Bone marrow aspirate smear
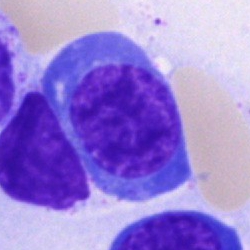

Q: Identify the cell.
A: It is an erythroblast.